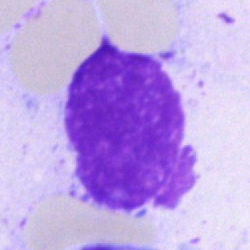

Specimen: bone marrow aspirate smear.
Cell type: artifact.